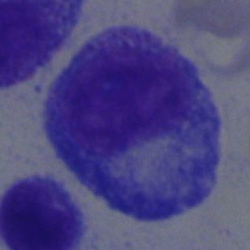Morphological class — promyelocyte.